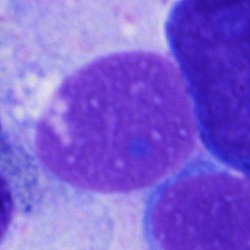Artifact.